250×250; May-Grünwald-Giemsa stain; bone marrow smear.
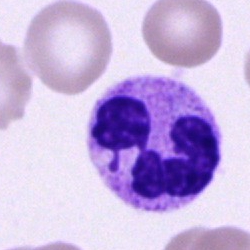
Impression — polymorphonuclear neutrophil.